Bone marrow aspirate smear · image size 250×250 · 40× objective, oil immersion: 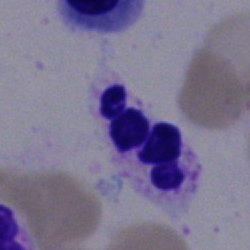Segmented neutrophil.